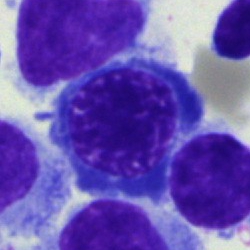 The cell type is normoblast.